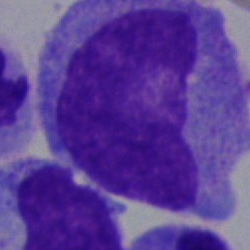 Q: What is the morphological classification of this cell?
A: It is a blast.